Bone marrow aspirate smear; single-cell crop.
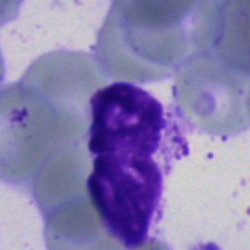
This is an artefact.